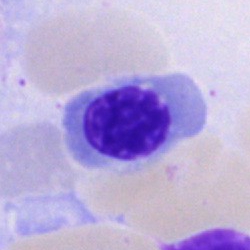Impression → nucleated red cell.